Bone marrow aspirate smear.
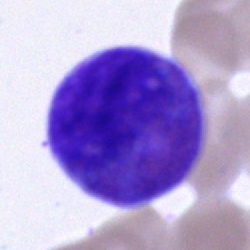
The cell shown is an eosinophilic granulocyte.